Bone marrow aspirate smear.
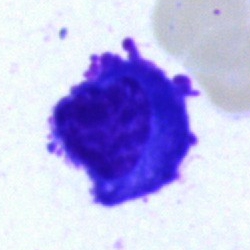Classification = plasma cell.